Bone marrow smear — 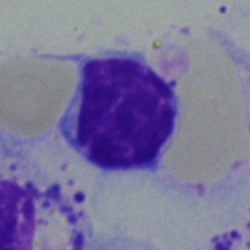 Specimen: bone marrow aspirate smear.
Classification: lymphocyte.